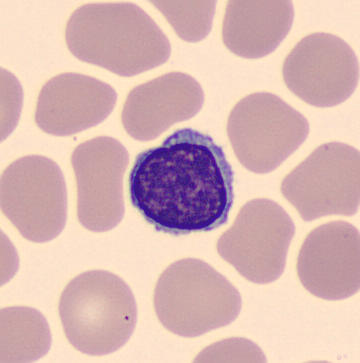 Showing a lymphocyte.
Peripheral blood smear · automated cell imaging (CellaVision DM96).